40× objective, oil immersion. Bone marrow aspirate smear:
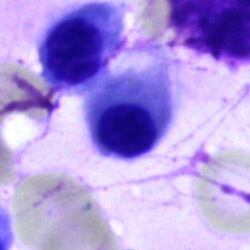 Specimen: bone marrow aspirate smear.
Cell: erythroblast.